Bone marrow aspirate smear
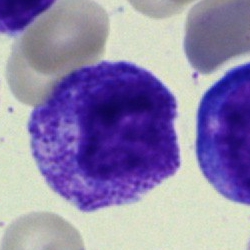Specimen: bone marrow aspirate smear.
Morphological class: myelocyte.
Lineage: myeloid.